40× oil immersion · bone marrow aspirate smear · 250×250 px:
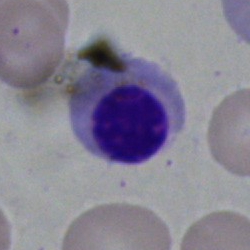

Classification — erythroblast.